Bone marrow aspirate smear
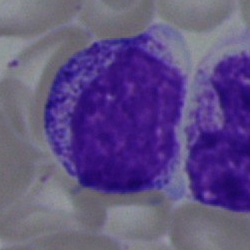

A myelocyte.